250 by 250 pixels; bone marrow smear:
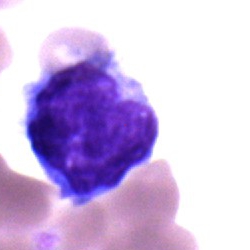 Specimen: bone marrow aspirate smear.
Classification: lymphocyte.
Lineage: lymphoid.